Bone marrow aspirate smear.
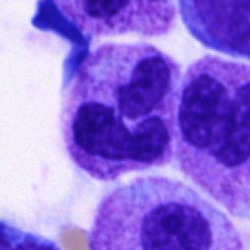
Showing a neutrophil (segmented).